Peripheral blood smear · field centered on one cell · brightfield, 100× oil-immersion objective: 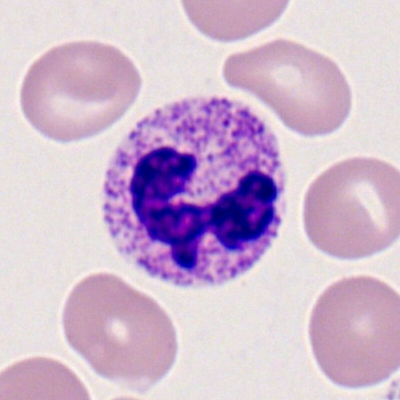Showing a polymorphonuclear neutrophil.